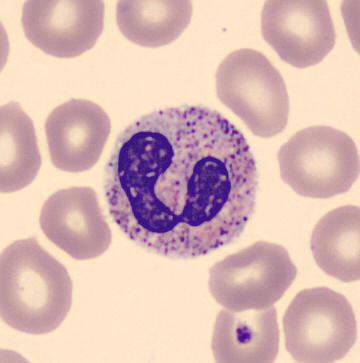Identified as a neutrophil (segmented).